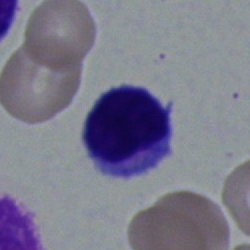 The cell shown is a lymphocyte.